Peripheral blood film:
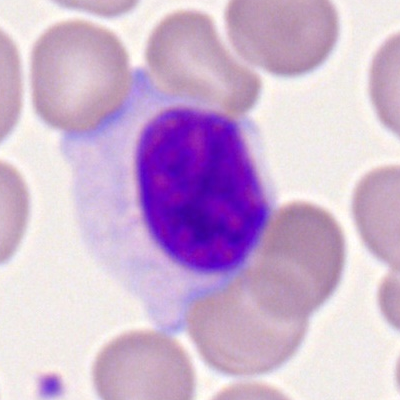

Classification: lymphocyte.